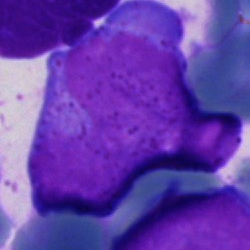Morphological class = blast cell.